Bone marrow aspirate smear.
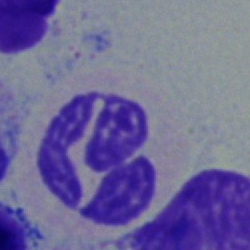 Cell at the center identified as a segmented neutrophil.